Bone marrow aspirate smear; Pappenheim-stained: 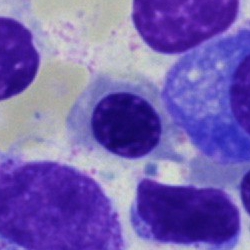Morphology — erythroblast.